Bone marrow aspirate smear.
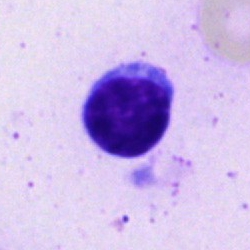

Cell type = lymphocyte.